Bone marrow smear; Pappenheim-stained:
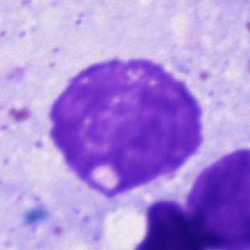 Morphological class: artefact.